Bone marrow smear
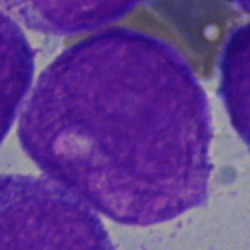
This is a cell with bundled Auer rods.